Bone marrow smear.
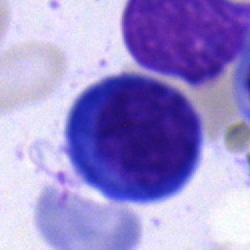 Showing a pronormoblast.